Bone marrow smear — 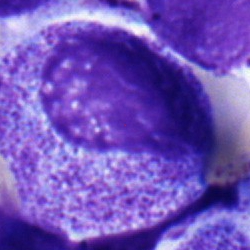

Q: What type of cell is this?
A: A myelocyte.